Bone marrow aspirate smear — 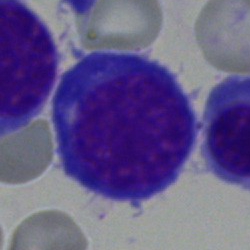Specimen: bone marrow smear.
Morphological class: nucleated red blood cell.